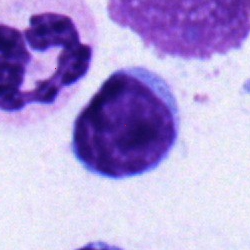
Cell type: lymphocyte.